Bone marrow smear:
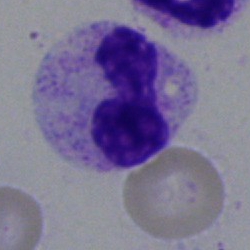
The cell shown is a segmented neutrophil.